Bone marrow smear · image size 250×250:
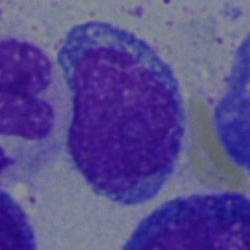

Morphological class — blast cell.